250×250 px; bone marrow aspirate smear; single-cell crop — 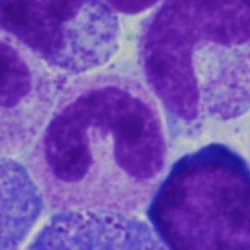 {"cell_type": "neutrophil (band)"}